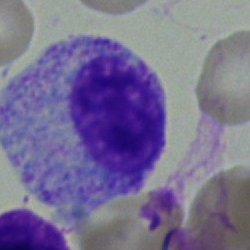
{"cell_type": "myelocyte"}